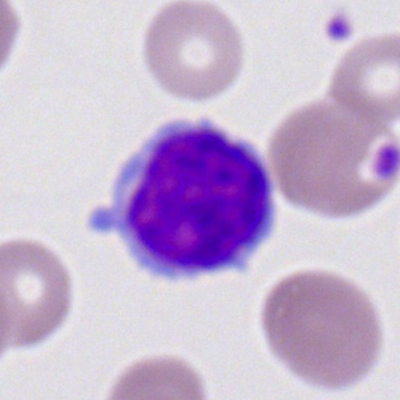

Q: What cell is this?
A: This is a lymphocyte.